Bone marrow aspirate smear: 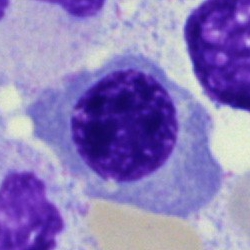
Q: What is shown here?
A: It is a nucleated red cell.